Brightfield microscopy, 40× oil immersion · May-Grünwald-Giemsa/Pappenheim stain · bone marrow smear
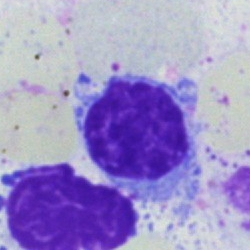Q: Which cell type is shown here?
A: It is a lymphocyte.